Bone marrow smear
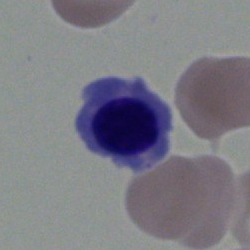
Morphological class = nucleated red cell.